Bone marrow smear; Pappenheim-stained:
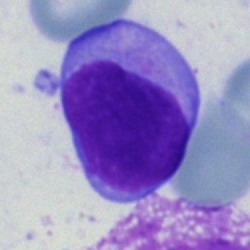

Cell at the center identified as a lymphocyte.